Bone marrow aspirate smear.
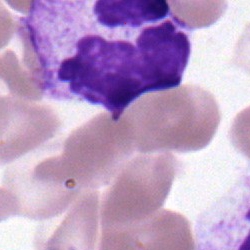 Cell type = segmented neutrophil.